Bone marrow aspirate smear: 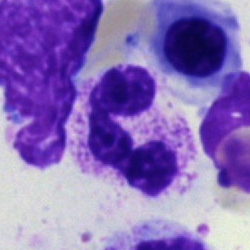

Morphology consistent with a segmented neutrophil.